Peripheral blood smear — 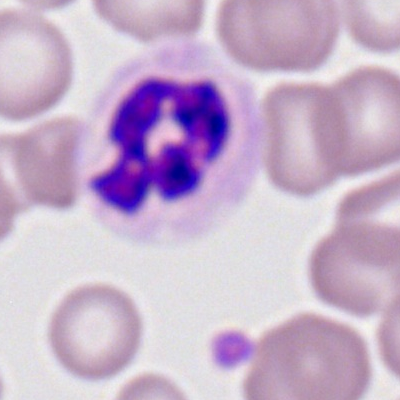

Morphology consistent with a polymorphonuclear neutrophil.